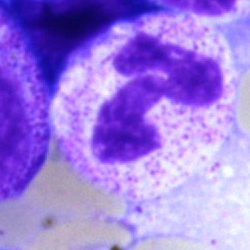Classification — neutrophil (segmented).